Peripheral blood film. 400 by 400 pixels — 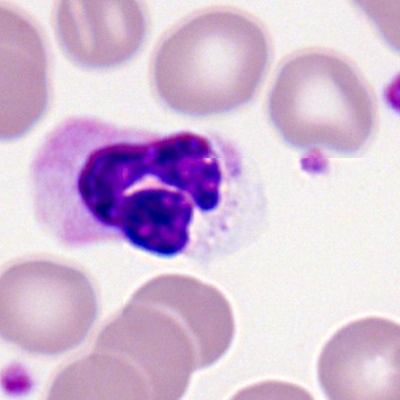 Cell type: segmented neutrophil.